MGG-stained · 40× objective, oil immersion · bone marrow aspirate smear — 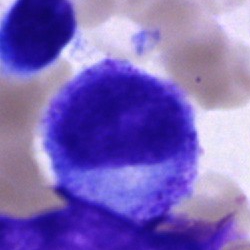
Q: Identify the cell.
A: This is a progranulocyte.